Bone marrow aspirate smear.
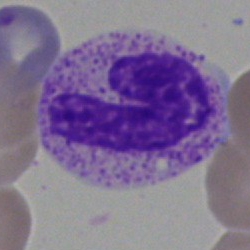 Cell at the center identified as a neutrophil (band).